Image size 250×250 · bone marrow aspirate smear — 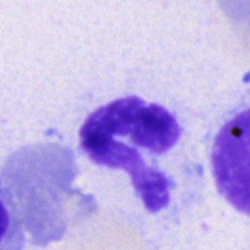
Cell: neutrophil (segmented).